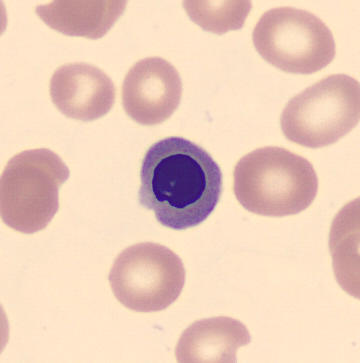 This is a nucleated red blood cell. Peripheral blood film.